Bone marrow aspirate smear:
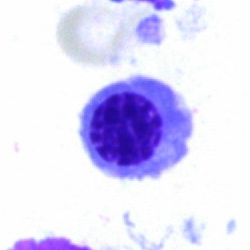
The classification is normoblast.